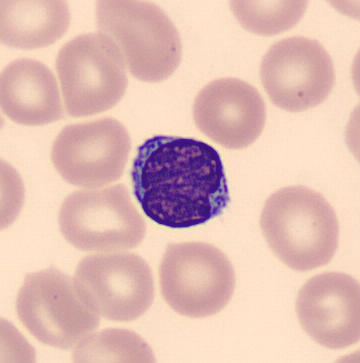
The cell shown is a lymphocyte.

Acquisition: Cropped around one cell; peripheral blood smear; CellaVision DM96.